Bone marrow smear — 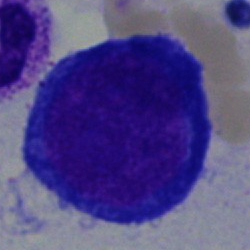 Specimen: bone marrow aspirate smear.
Cell type: pronormoblast.
Lineage: erythroid.